250 by 250 pixels; bone marrow smear:
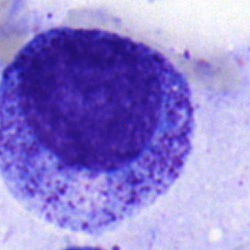
Morphological class — progranulocyte.